Romanowsky-stained · peripheral blood film:
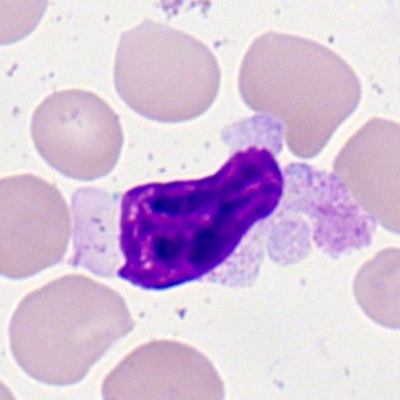Specimen: peripheral blood film.
Cell type: lymphocyte.
Lineage: lymphoid.